Bone marrow smear. 250×250 px — 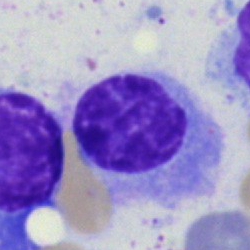 The morphological class is plasma cell.